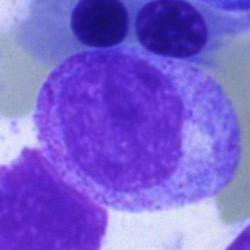

Q: Which cell type is shown here?
A: A promyelocyte.